40× oil immersion; bone marrow aspirate smear: 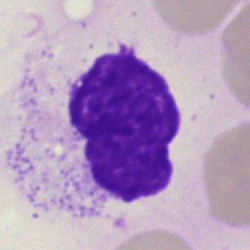 Q: What is shown here?
A: It is an artefact.